Peripheral blood smear — 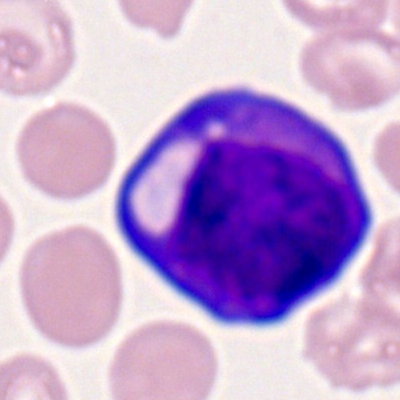

Morphology consistent with a myeloblast.